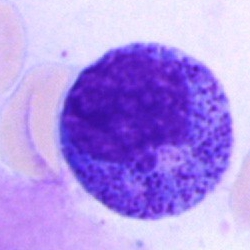

A progranulocyte.